Bone marrow smear. 250 by 250 pixels:
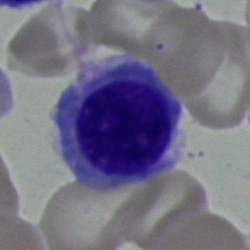 Morphology → erythroblast.